Single-cell crop. Bone marrow aspirate smear:
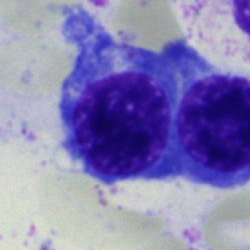
Cell type = erythroblast.